Bone marrow smear; Pappenheim-stained:
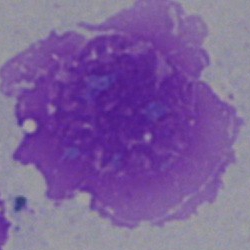

{"cell_type": "artifact"}